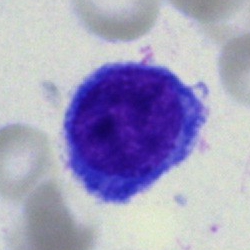 Pronormoblast.